Bone marrow aspirate smear.
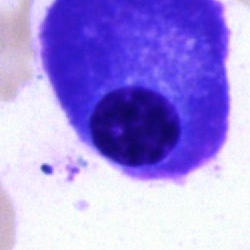

Q: What is shown here?
A: Plasmacyte.